Bone marrow aspirate smear; 250×250.
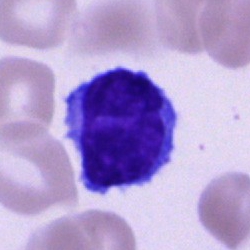
Showing a lymphocyte.